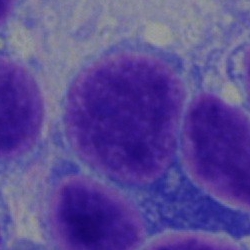Classification = lymphocyte.